Bone marrow smear: 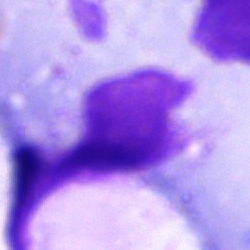Specimen: bone marrow smear.
Cell type: artifact.